Bone marrow smear:
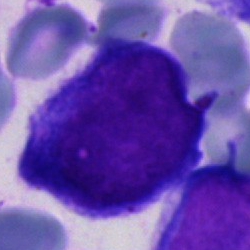Q: Which cell type is shown here?
A: This is a blast.